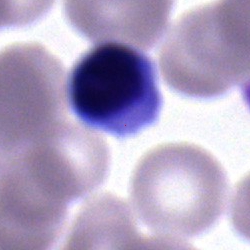The classification is lymphocyte.